Bone marrow smear: 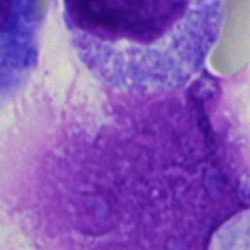 Cell at the center identified as an artefact.